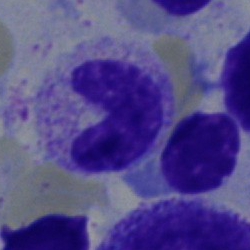 Bone marrow smear showing a stab cell.